Image size 250×250 · bone marrow aspirate smear:
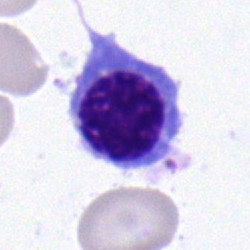

Cell — nucleated red blood cell.